Bone marrow smear: 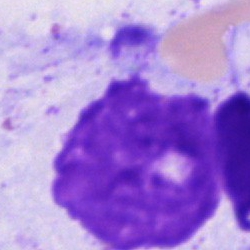Specimen: bone marrow smear.
Morphological class: artefact.